Bone marrow smear · cell of interest centered in the field · May-Grünwald-Giemsa stain — 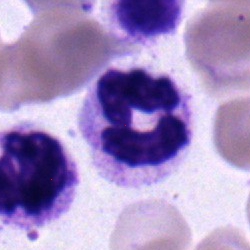{"cell_type": "polymorphonuclear neutrophil"}